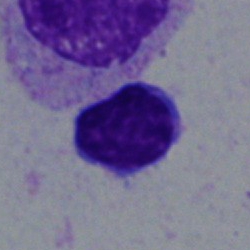
Q: What type of cell is this?
A: This is a lymphocyte.